Bone marrow aspirate smear. MGG-stained. Brightfield, 40× oil-immersion objective — 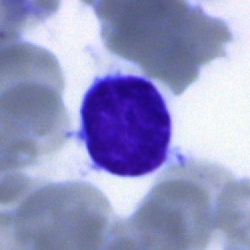
The cell shown is a lymphocyte.